Brightfield microscopy, 40× oil immersion · bone marrow aspirate smear — 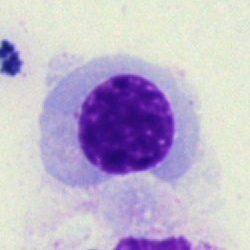 Morphological class = erythroblast.